Bone marrow aspirate smear:
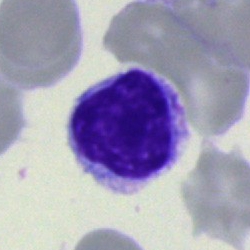 Q: Identify the cell.
A: This is a lymphocyte.